Bone marrow aspirate smear:
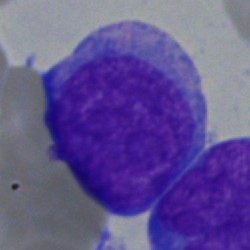
The classification is blast.